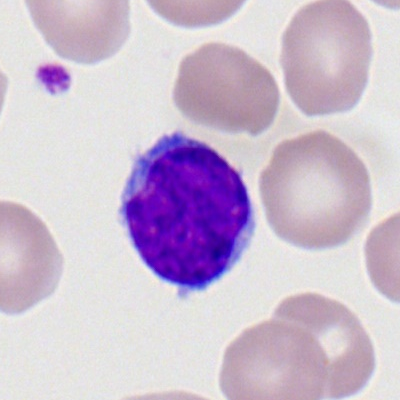 A typical lymphocyte on a peripheral blood smear.